Bone marrow aspirate smear.
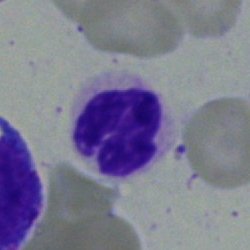
Cell at the center identified as a neutrophil (segmented).